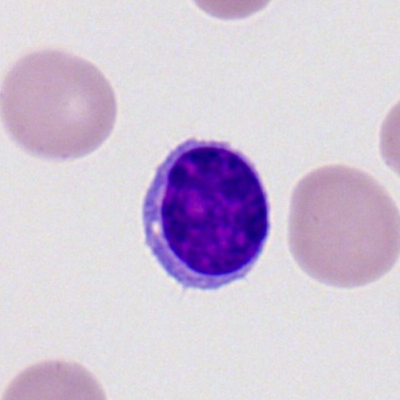Q: What is the morphological classification of this cell?
A: This is a typical lymphocyte.